Bone marrow aspirate smear — 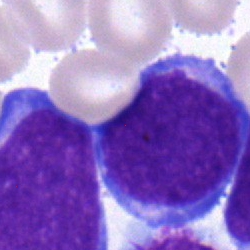
Showing a blast.